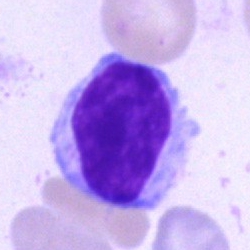 Morphological class — lymphocyte.